Bone marrow aspirate smear:
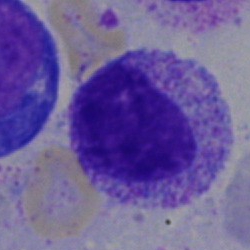

Morphology → myelocyte.